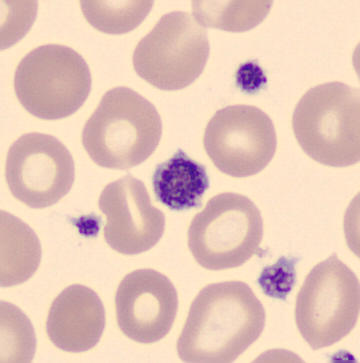
May-Grünwald-Giemsa-stained. Peripheral blood film.

This is a platelet.